Field centered on one cell; bone marrow smear: 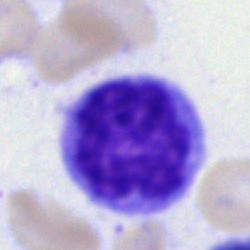Monocyte.